40× oil immersion. Bone marrow aspirate smear.
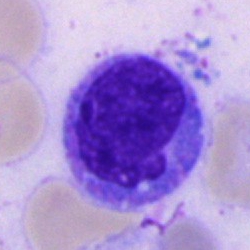Q: Which cell type is shown here?
A: A monocyte.